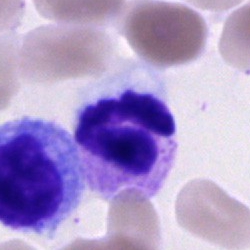
The cell type is polymorphonuclear neutrophil.